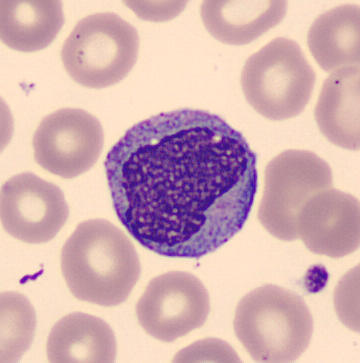 Morphology → monocyte. Automated cell imaging (CellaVision DM96); peripheral blood smear.